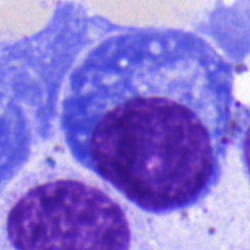Specimen: bone marrow aspirate smear.
Morphological class: plasma cell.
Lineage: lymphoid.